Bone marrow smear — 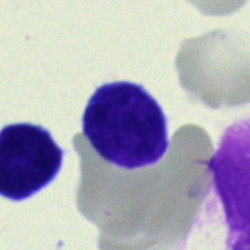 Cell type: lymphocyte.